Bone marrow smear · 250×250 px
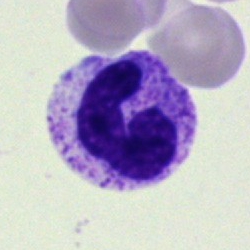 This is a neutrophil (segmented).